250×250 · 40× objective, oil immersion · bone marrow smear.
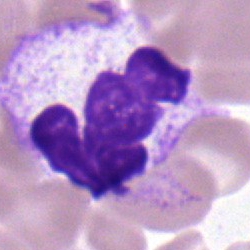 Neutrophil (segmented).